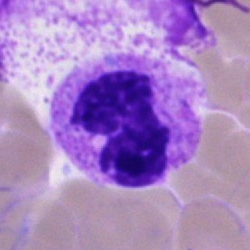An artefact on a bone marrow smear.